Bone marrow aspirate smear:
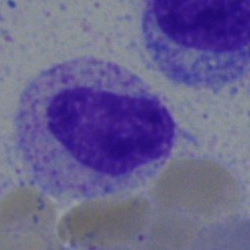

This is a myelocyte.